Bone marrow smear
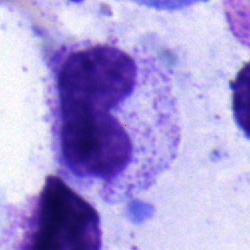
Morphology consistent with a stab cell.